Bone marrow smear
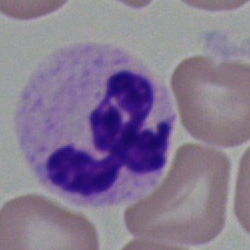
Specimen: bone marrow aspirate smear.
Cell: segmented neutrophil.